Bone marrow smear.
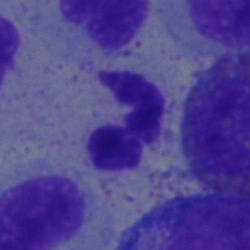 Cell type = polymorphonuclear neutrophil.